Field centered on one cell · bone marrow smear.
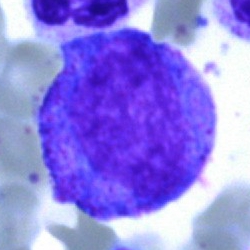
Impression → progranulocyte.